Bone marrow smear.
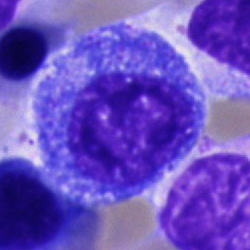
The cell type is progranulocyte.